Peripheral blood film · brightfield, 100× oil-immersion objective · Romanowsky-type stain
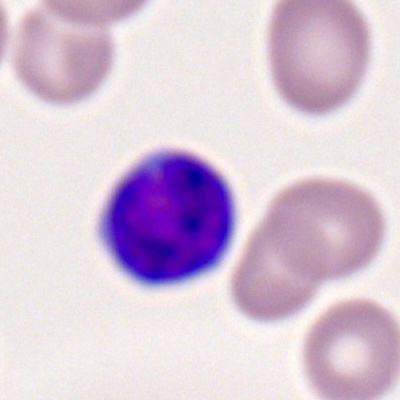

Specimen: peripheral blood film.
Cell type: lymphocyte.
Lineage: lymphoid.